Bone marrow aspirate smear. Single-cell crop.
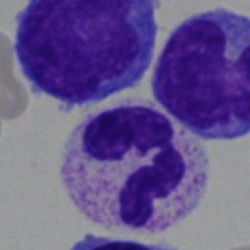

Specimen: bone marrow smear.
Cell: polymorphonuclear neutrophil.